Bone marrow aspirate smear
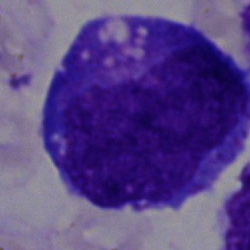 Morphology consistent with a blast cell.